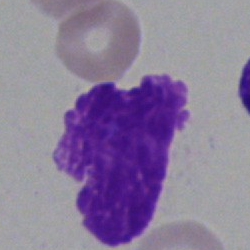 {"cell_type": "artefact"}